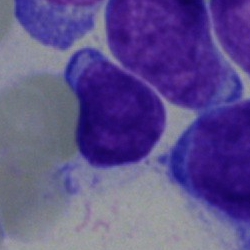

Morphology consistent with a blast.